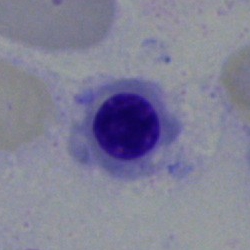
Morphological class: erythroblast.